Bone marrow smear: 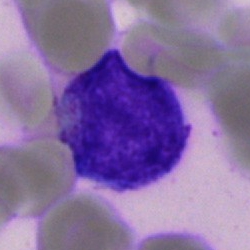Q: What is shown here?
A: Artefact.